Bone marrow aspirate smear; 40× oil immersion — 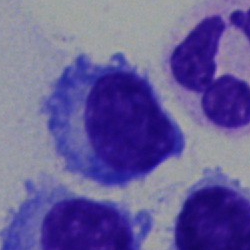

A plasma cell.